Bone marrow smear
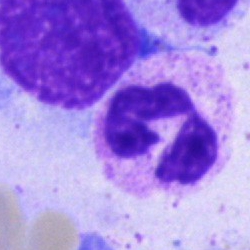Morphological class — neutrophil (segmented).